Cropped around one cell; peripheral blood film:
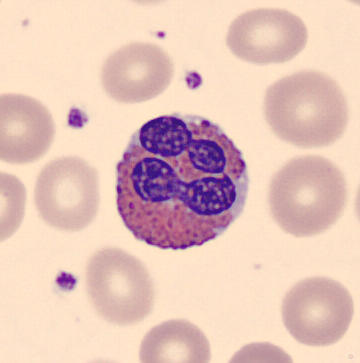

Identified as an eosinophil.